May-Grünwald-Giemsa/Pappenheim stain. Bone marrow smear.
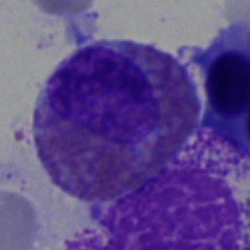Q: What is shown here?
A: An eosinophilic granulocyte.